MGG-stained; bone marrow smear.
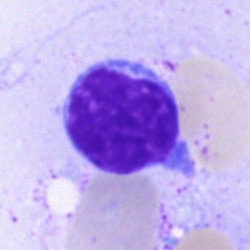
Cell type = lymphocyte.